250×250 px · bone marrow smear.
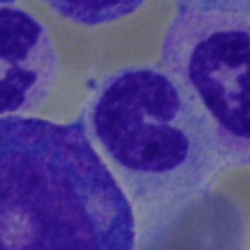{"cell_type": "stab cell"}